Bone marrow smear. 40× objective, oil immersion
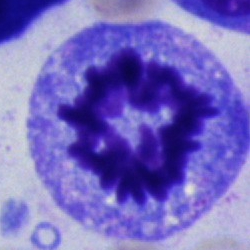

Showing an artifact.